Bone marrow aspirate smear.
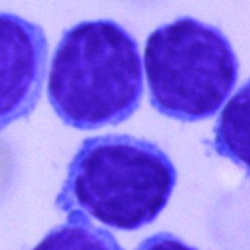Impression — lymphocyte.